Bone marrow aspirate smear. Single-cell crop: 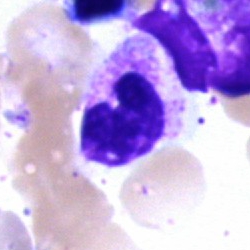

Classification: neutrophil (segmented).